May-Grünwald-Giemsa/Pappenheim stain. Bone marrow aspirate smear — 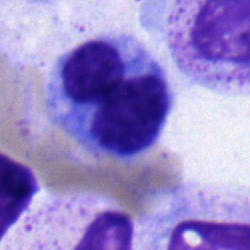Specimen: bone marrow smear.
Cell: monocyte.